Bone marrow smear: 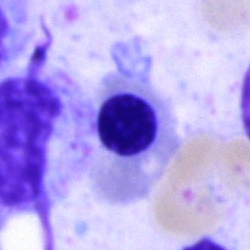
The morphological class is normoblast.